250×250 · 40× objective, oil immersion · bone marrow smear.
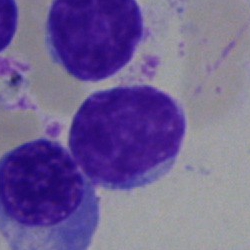

{"cell_type": "lymphocyte"}